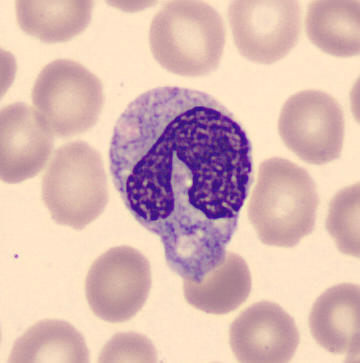
Preparation: Peripheral blood film. Q: Identify the cell.
A: A monocyte.